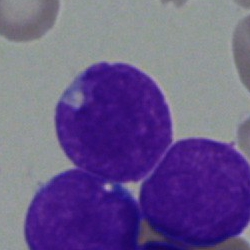
This is a blast cell.